Bone marrow aspirate smear; Pappenheim-stained; field centered on one cell
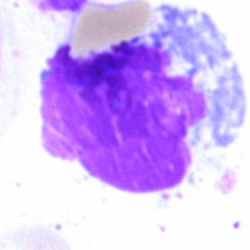 An artefact.